Bone marrow aspirate smear
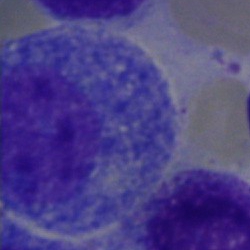Morphology consistent with a promyelocyte.